Peripheral blood film:
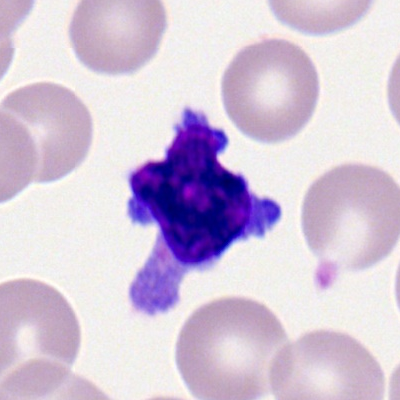 Q: What is shown here?
A: A typical lymphocyte.